250×250. Bone marrow smear — 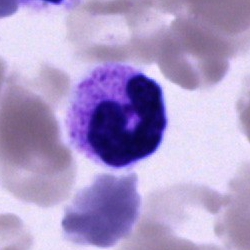

Q: Identify the cell.
A: This is a polymorphonuclear neutrophil.